Bone marrow aspirate smear: 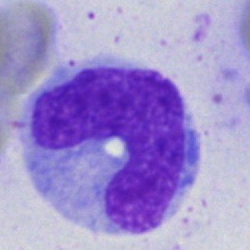

The morphological class is band neutrophil.